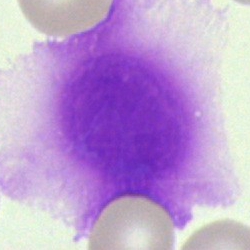Bone marrow smear showing an artifact.